Peripheral blood film
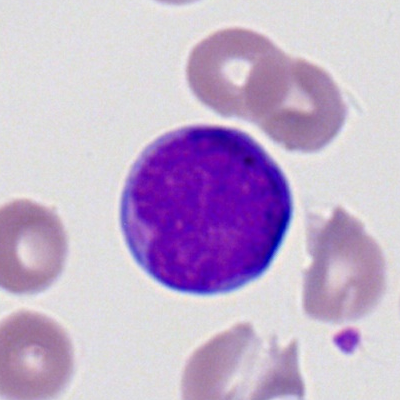 Morphology consistent with a myeloid blast.